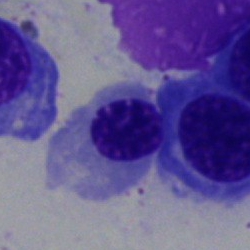 Morphology → erythroblast.